Bone marrow aspirate smear.
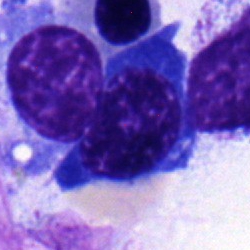

Showing a segmented neutrophil.